Bone marrow smear — 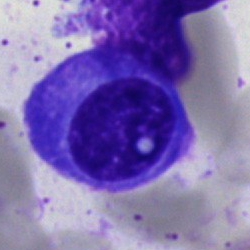 Showing a plasma cell.